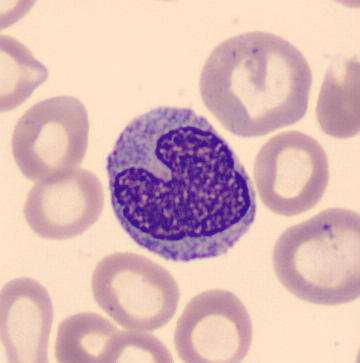
Cell = monocyte. Image: CellaVision DM96 digital cell image. Peripheral blood film. Image size 360×363.